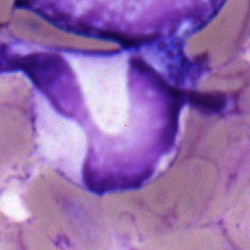 Showing a neutrophil (segmented).